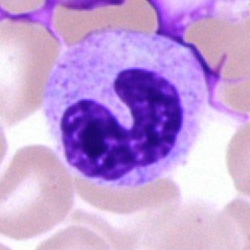
Q: What cell is this?
A: A band neutrophil.